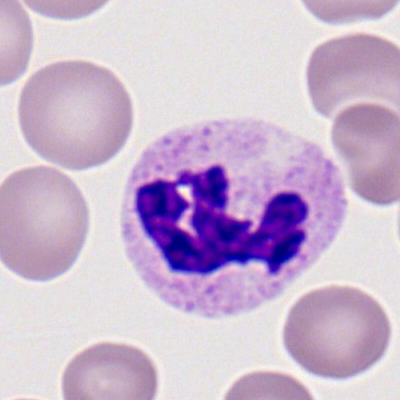Morphology consistent with a polymorphonuclear neutrophil.